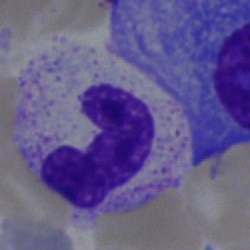

Cell type: band-form neutrophil.